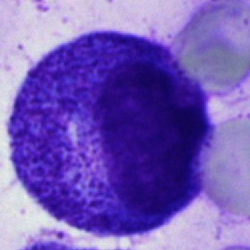

Cell type = promyelocyte.